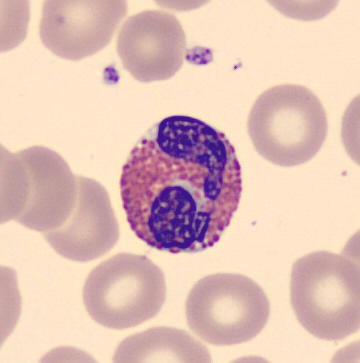

Acquisition: Image size 360×363. MGG stain. Peripheral blood smear. Q: Which cell type is shown here?
A: Eosinophil.